Pappenheim-stained. 250×250. Bone marrow aspirate smear — 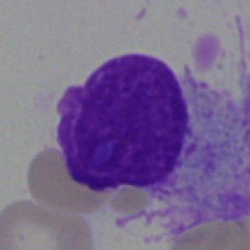

The cell shown is an artifact.